Bone marrow aspirate smear
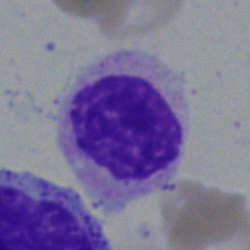Q: What is shown here?
A: This is a myelocyte.